Bone marrow smear: 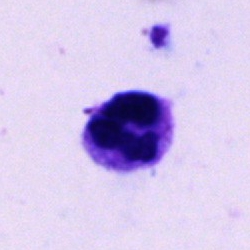 Impression → neutrophil (segmented).